Bone marrow smear — 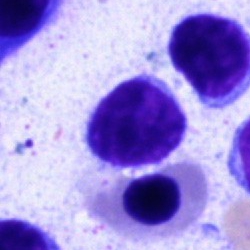
Specimen: bone marrow smear.
Classification: lymphocyte.